Bone marrow aspirate smear:
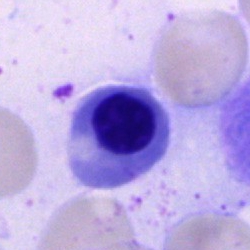 Morphology consistent with a nucleated red blood cell.